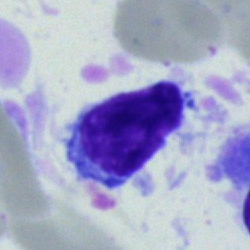

Classification = lymphocyte.